Brightfield microscopy, 40× oil immersion · bone marrow aspirate smear:
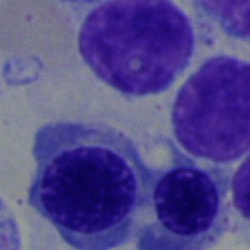 Morphology consistent with a nucleated red cell.